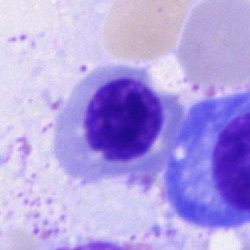The cell type is nucleated red cell.